Brightfield, 40× oil-immersion objective. Bone marrow smear
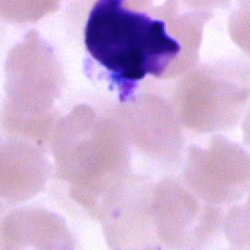

Q: What is shown here?
A: This is an artefact.